Bone marrow aspirate smear — 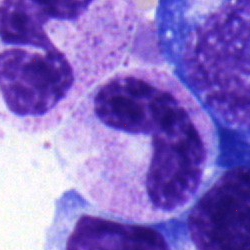 Showing a stab cell.